May-Grünwald-Giemsa stain · 40× objective, oil immersion · bone marrow smear: 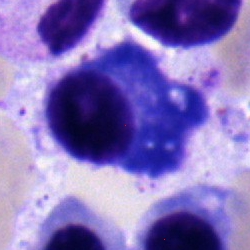

Specimen: bone marrow smear.
Morphological class: plasma cell.
Lineage: lymphoid.